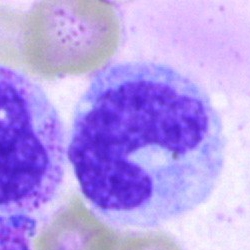Single-cell crop from a bone marrow smear: neutrophil (band).